Bone marrow smear.
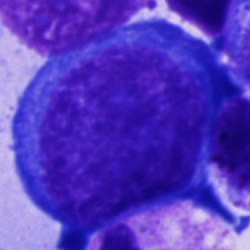Morphology — proerythroblast.